250×250. Brightfield microscopy, 40× oil immersion. Bone marrow smear.
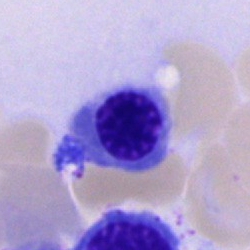
{"cell_type": "erythroblast", "lineage": "erythroid"}